Bone marrow aspirate smear — 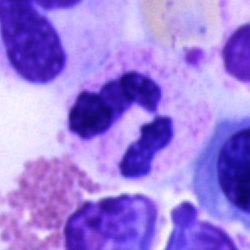

Specimen: bone marrow smear.
Classification: neutrophil (segmented).
Lineage: myeloid.